Bone marrow aspirate smear:
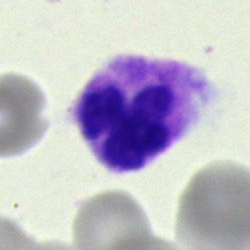 Morphology consistent with a neutrophil (segmented).